Bone marrow aspirate smear. Cell of interest centered in the field. 250×250 px:
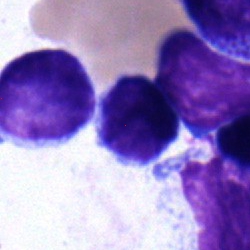Q: Identify the cell.
A: Lymphocyte.